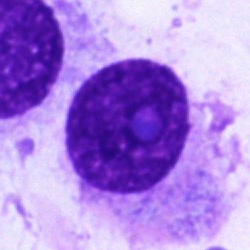Q: What is shown here?
A: This is a plasmacyte.